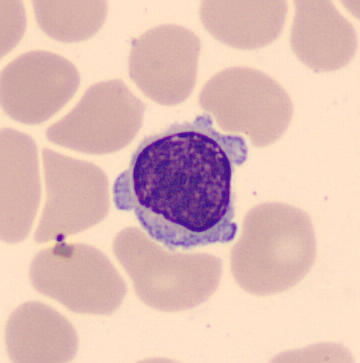 The cell shown is a lymphocyte.